Bone marrow aspirate smear.
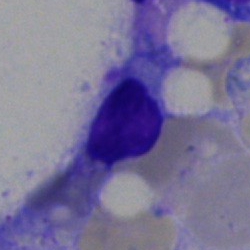Q: What is shown here?
A: It is an artefact.